Bone marrow smear · 40× oil immersion: 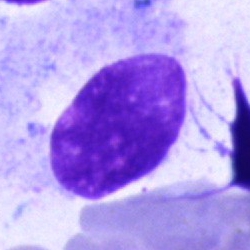Cell at the center identified as an artefact.